Bone marrow aspirate smear
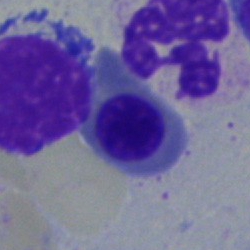
Impression — erythroblast.